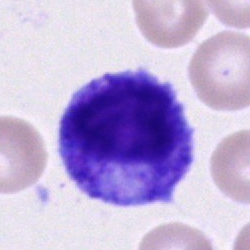 A progranulocyte on a bone marrow smear.